Bone marrow smear — 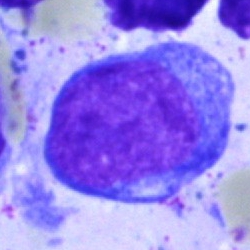{"cell_type": "blast cell"}